Bone marrow smear: 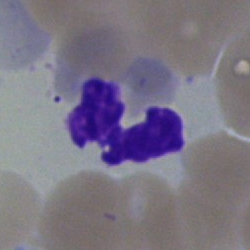

The classification is polymorphonuclear neutrophil.